Bone marrow aspirate smear.
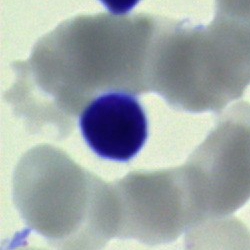

Cell at the center identified as a lymphocyte.